Bone marrow smear: 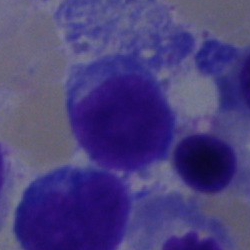

Specimen: bone marrow aspirate smear.
Morphological class: lymphocyte.